Bone marrow smear:
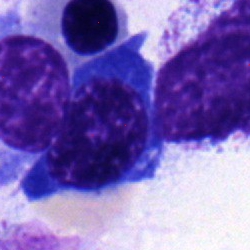
Morphology → nucleated red cell.